Bone marrow aspirate smear:
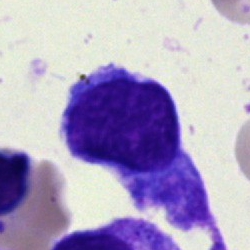

Showing a lymphocyte.